Field centered on one cell. Bone marrow smear:
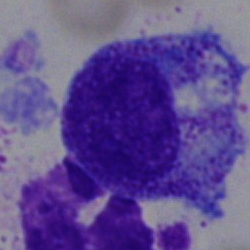 Q: Which cell type is shown here?
A: It is a progranulocyte.